Bone marrow aspirate smear — 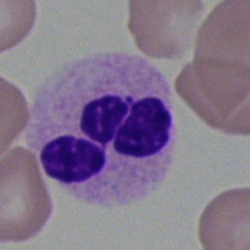Classification = segmented neutrophil.